Bone marrow aspirate smear; 250×250 — 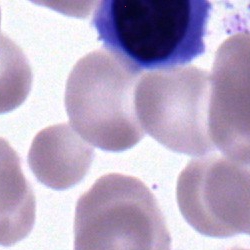
Morphology consistent with an erythroblast.